40× objective, oil immersion · May-Grünwald-Giemsa stain · bone marrow aspirate smear
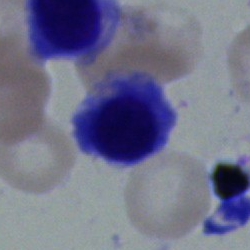 Normoblast.